May-Grünwald-Giemsa/Pappenheim stain · bone marrow aspirate smear · brightfield microscopy, 40× oil immersion.
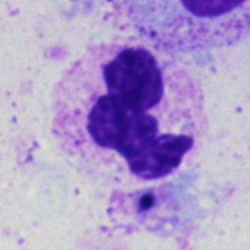
Specimen: bone marrow smear.
Cell type: neutrophil (segmented).